Bone marrow smear · 250 by 250 pixels · brightfield microscopy, 40× oil immersion — 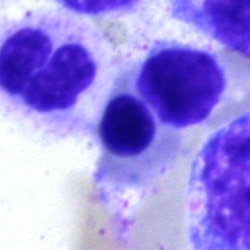 Showing a normoblast.